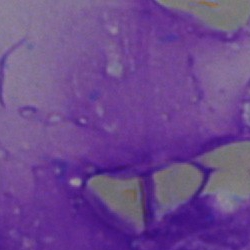

Artefact.